Bone marrow aspirate smear — 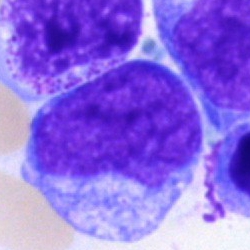 Specimen: bone marrow aspirate smear.
Morphological class: blast cell.